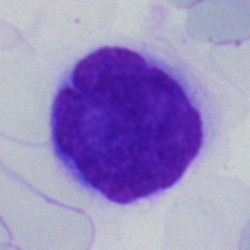 Blast cell.